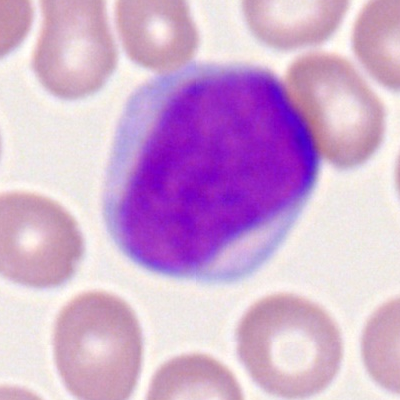

Classification — myeloid blast.